Bone marrow aspirate smear:
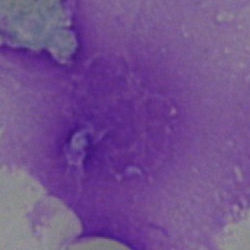
The cell type is artefact.